250×250 px · bone marrow aspirate smear · May-Grünwald-Giemsa/Pappenheim stain: 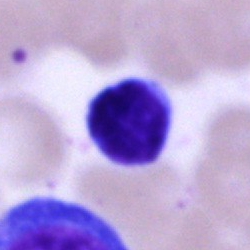

Cell type — lymphocyte.